Bone marrow aspirate smear
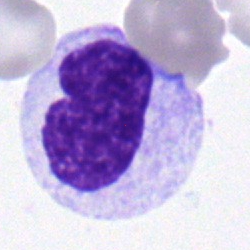 Morphology — metamyelocyte.